Bone marrow aspirate smear · May-Grünwald-Giemsa/Pappenheim stain: 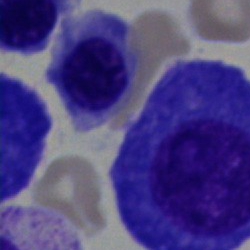

The cell shown is a plasmacyte.